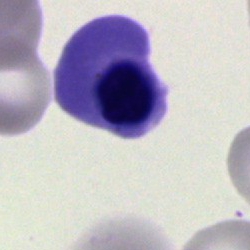

Q: What cell is this?
A: It is a nucleated red cell.